Bone marrow smear. Brightfield, 40× oil-immersion objective — 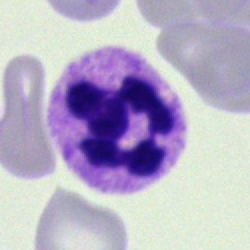 Neutrophil (segmented).